Bone marrow aspirate smear.
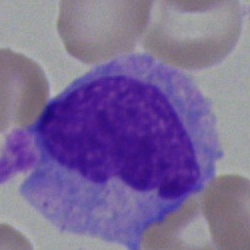Morphology consistent with a monocyte.